Field centered on one cell. Bone marrow aspirate smear:
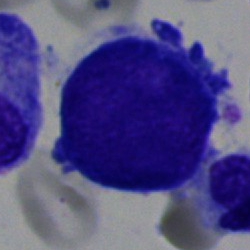This is an erythroblast.